Bone marrow aspirate smear
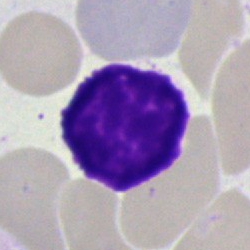Specimen: bone marrow aspirate smear.
Classification: artefact.